Bone marrow aspirate smear; 40× oil immersion; single-cell crop: 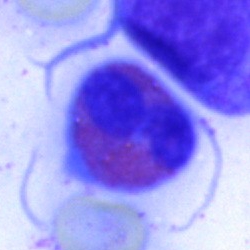

Cell at the center identified as an eosinophilic granulocyte.